Bone marrow aspirate smear.
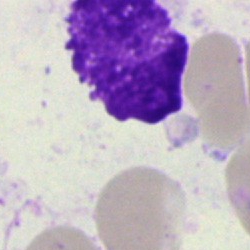

Specimen: bone marrow aspirate smear.
Cell type: artefact.